Cropped around one cell; peripheral blood film; 400×400 — 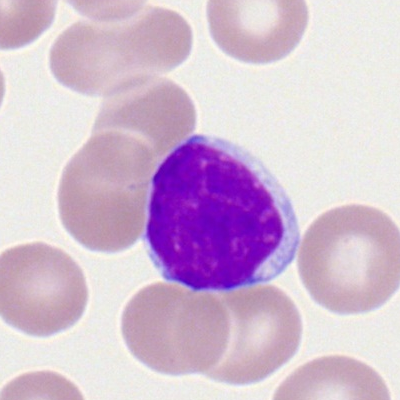The cell type is typical lymphocyte.